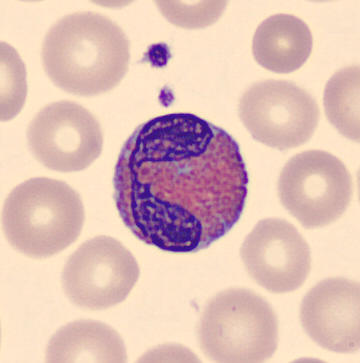

Cell at the center identified as an eosinophilic granulocyte.

Preparation: MGG stain; peripheral blood film.